Bone marrow smear · 40× objective, oil immersion.
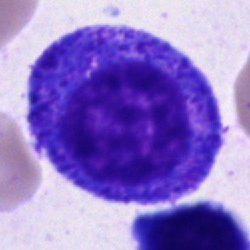Specimen: bone marrow smear.
Morphological class: progranulocyte.
Lineage: myeloid.